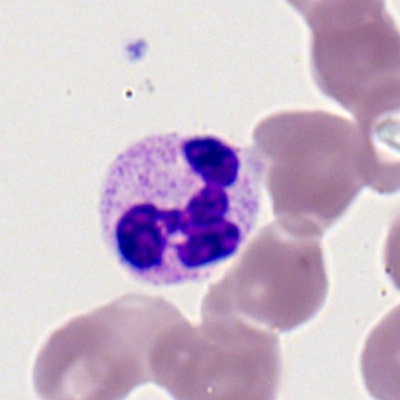 Specimen: peripheral blood film.
Morphological class: segmented neutrophil.
Lineage: myeloid.